Bone marrow aspirate smear:
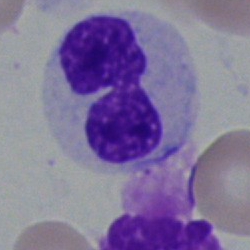Q: Which cell type is shown here?
A: Neutrophil (segmented).